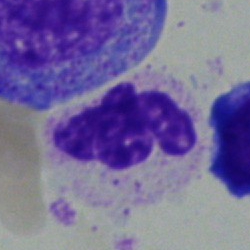

Cell at the center identified as a segmented neutrophil.